Peripheral blood smear. Imaged on a CellaVision DM96 analyser — 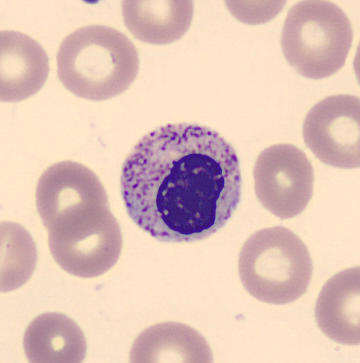 Classification = myelocyte.